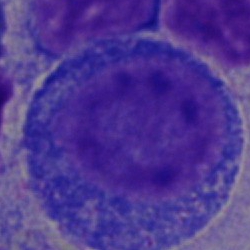
Impression → progranulocyte.